Bone marrow aspirate smear.
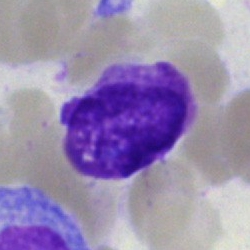
Artifact.